250×250 · bone marrow smear · Pappenheim-stained: 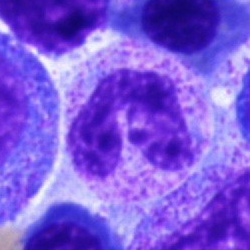
Morphology consistent with a polymorphonuclear neutrophil.